Peripheral blood film — 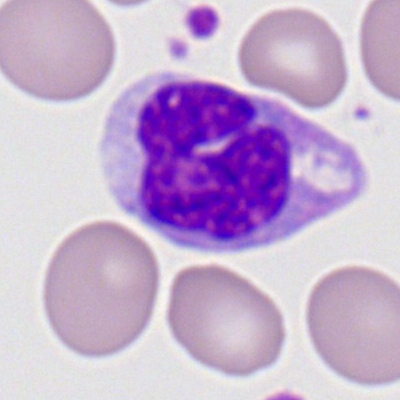

{"cell_type": "monocyte", "lineage": "myeloid"}